May-Grünwald-Giemsa/Pappenheim stain. Bone marrow aspirate smear.
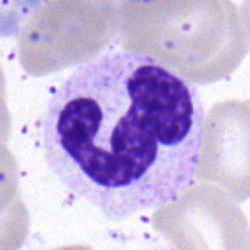

Morphology consistent with a polymorphonuclear neutrophil.